Bone marrow aspirate smear; cropped around one cell — 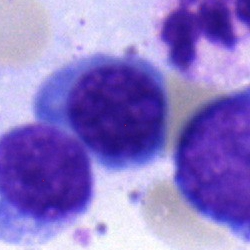 Morphology → normoblast.